Brightfield, 40× oil-immersion objective; bone marrow aspirate smear — 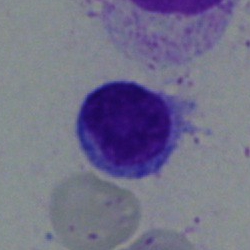

The morphological class is lymphocyte.